Bone marrow aspirate smear; 250 by 250 pixels:
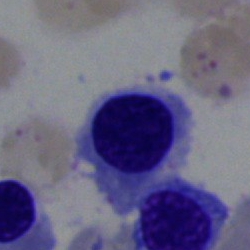Classification: nucleated red blood cell.